Bone marrow aspirate smear; 40× oil immersion.
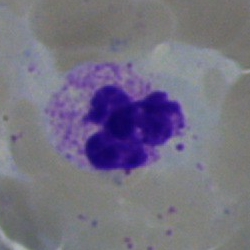

Q: Identify the cell.
A: It is a polymorphonuclear neutrophil.